Bone marrow smear. Field centered on one cell — 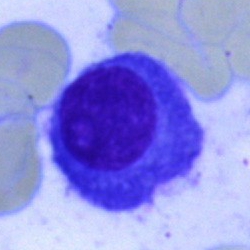
Specimen: bone marrow aspirate smear.
Morphological class: plasma cell.
Lineage: lymphoid.